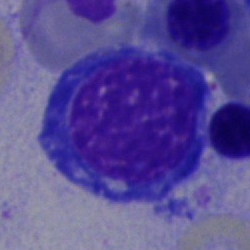Q: Which cell type is shown here?
A: This is a nucleated red blood cell.